Bone marrow aspirate smear.
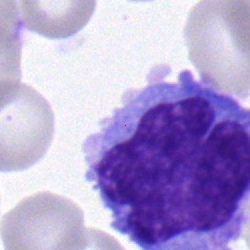
Q: Identify the cell.
A: Monocyte.